Bone marrow smear. Brightfield microscopy, 40× oil immersion. Cropped around one cell:
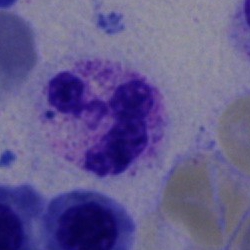 {"cell_type": "neutrophil (segmented)", "lineage": "myeloid"}